May-Grünwald-Giemsa-stained. 360 by 363 pixels. Peripheral blood smear
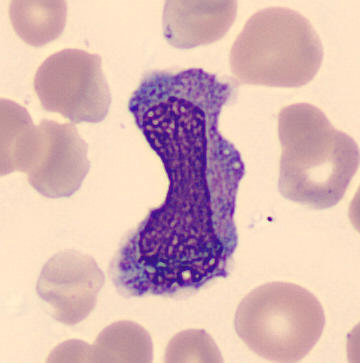The cell type is monocyte.